Bone marrow smear:
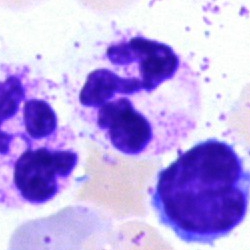
This is a segmented neutrophil.